Bone marrow aspirate smear — 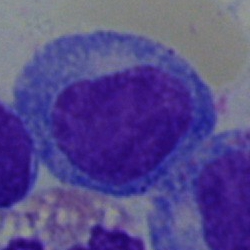
Morphological class — plasmacyte.